Bone marrow smear: 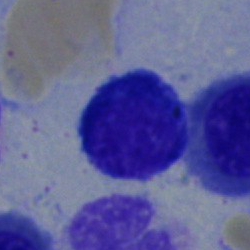
Specimen: bone marrow aspirate smear.
Cell: lymphocyte.
Lineage: lymphoid.